Bone marrow aspirate smear · brightfield, 40× oil-immersion objective
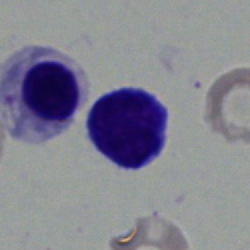Specimen: bone marrow aspirate smear.
Cell: lymphocyte.
Lineage: lymphoid.